Bone marrow smear: 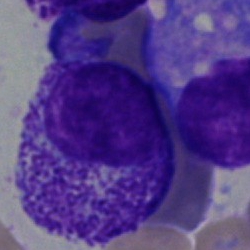 Morphology consistent with a myelocyte.